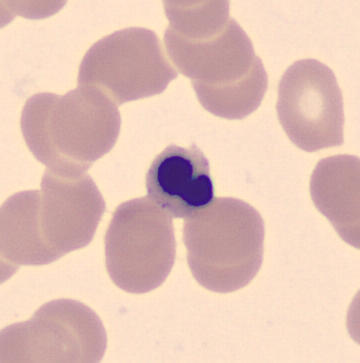 Preparation: May Grünwald-Giemsa stain · peripheral blood film.
Q: What is this?
A: This is an erythroblast.